Bone marrow aspirate smear
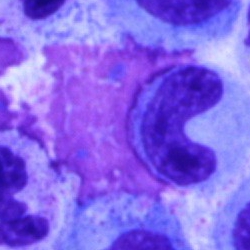 Cell type = band neutrophil.